Bone marrow smear.
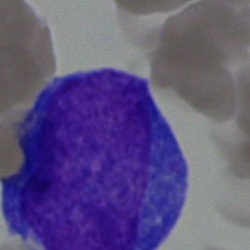
Showing a blast.